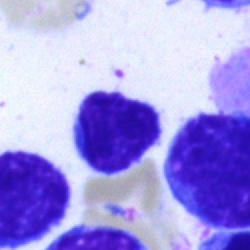 Showing a lymphocyte.